Bone marrow smear — 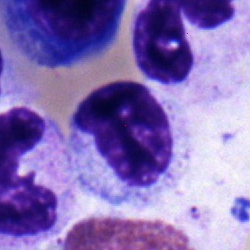 Specimen: bone marrow smear.
Cell: plasmacyte.
Lineage: lymphoid.